Peripheral blood film. Image size 400×400
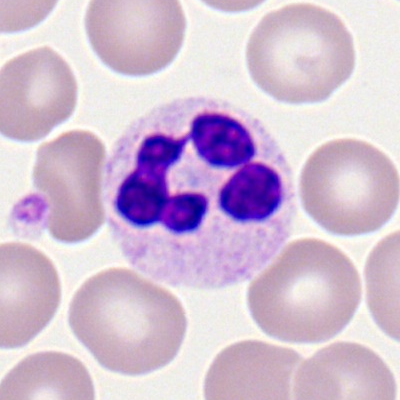
Cell — segmented neutrophil.